Bone marrow aspirate smear.
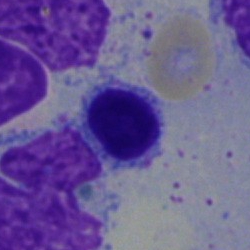

The cell is erythroblast.